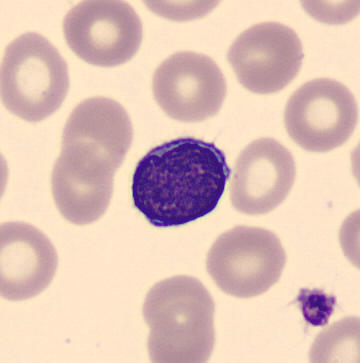

Q: What type of cell is this?
A: A lymphocyte.
Peripheral blood smear; MGG stain; 360×363.